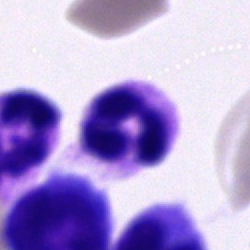

Specimen: bone marrow smear.
Classification: polymorphonuclear neutrophil.